Bone marrow aspirate smear
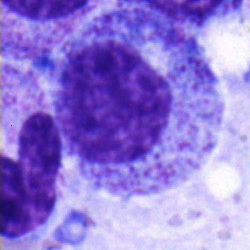
Specimen: bone marrow aspirate smear.
Cell: neutrophil (band).
Lineage: myeloid.